Bone marrow smear: 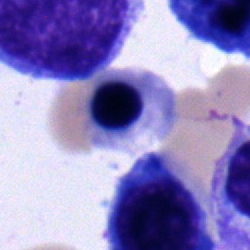 Specimen: bone marrow smear.
Cell type: erythroblast.
Lineage: erythroid.